Bone marrow aspirate smear.
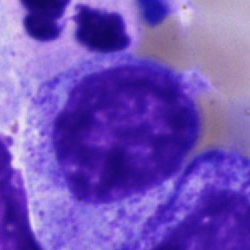 Cell at the center identified as a promyelocyte.